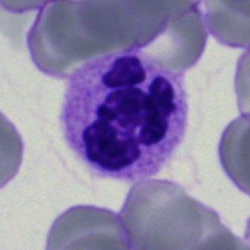

Q: What is the morphological classification of this cell?
A: This is a segmented neutrophil.